Bone marrow smear
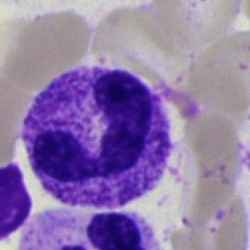 Cell — segmented neutrophil.